Bone marrow aspirate smear
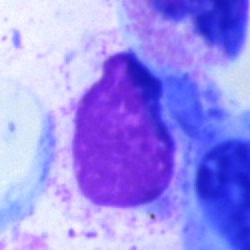

Impression — artefact.